Peripheral blood film; Romanowsky-stained: 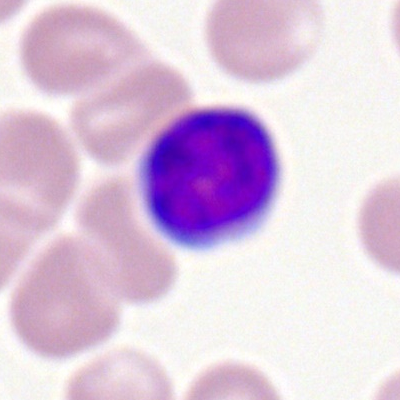 A lymphocyte.